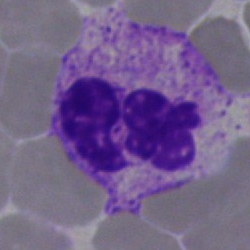
Segmented neutrophil.